Bone marrow smear:
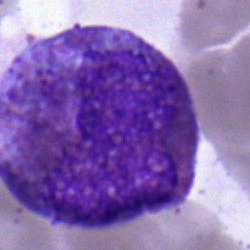
Impression → eosinophilic granulocyte.